Bone marrow smear: 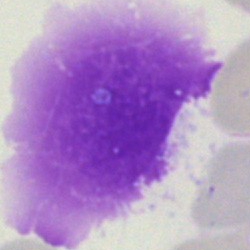 Specimen: bone marrow aspirate smear.
Morphological class: artefact.